Bone marrow aspirate smear: 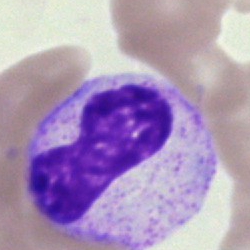
The cell is band-form neutrophil.